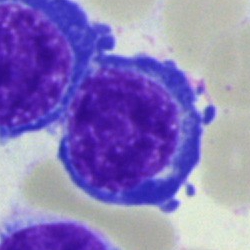

This is an erythroblast.